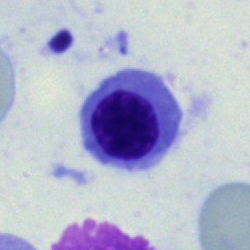

Single-cell crop from a bone marrow smear: nucleated red cell.